100× oil immersion · peripheral blood film · Romanowsky stain
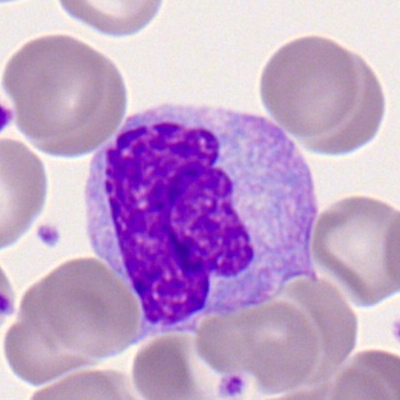
The cell shown is a monocyte.